Bone marrow aspirate smear; field centered on one cell.
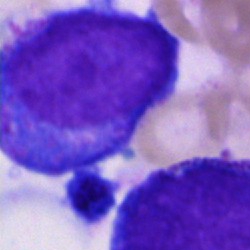
Morphology consistent with a blast.